Bone marrow aspirate smear
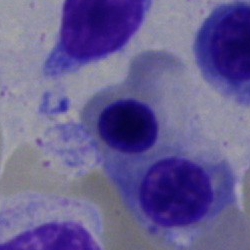

Showing an erythroblast.